Pappenheim-stained. Bone marrow smear. 250×250 px:
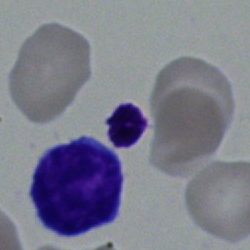
Showing a lymphocyte.